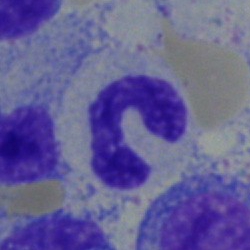 The cell is band-form neutrophil.